Image size 250×250 · bone marrow smear: 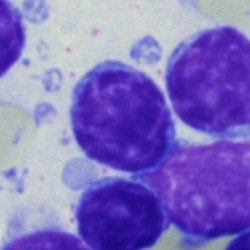

Cell type: lymphocyte.